Bone marrow aspirate smear:
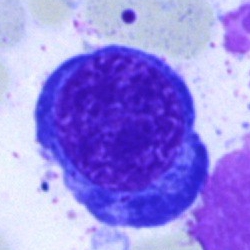
Classification: nucleated red blood cell.